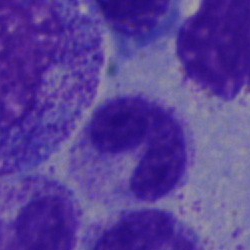Bone marrow smear showing a band-form neutrophil.